Bone marrow aspirate smear
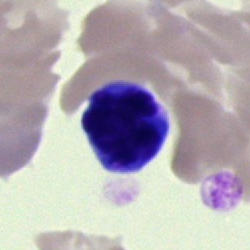

The morphological class is lymphocyte.